Bone marrow smear: 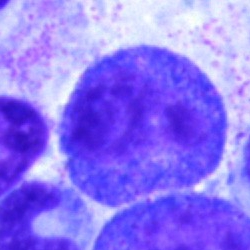 Specimen: bone marrow smear.
Cell type: progranulocyte.